Bone marrow smear: 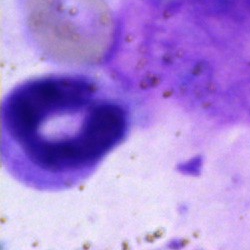

Morphology consistent with a stab cell.